Bone marrow smear; 250×250 px:
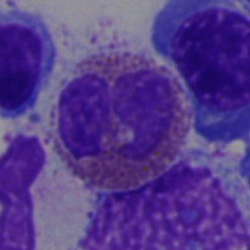

The cell shown is an eosinophilic granulocyte.